Romanowsky-type stain · peripheral blood film: 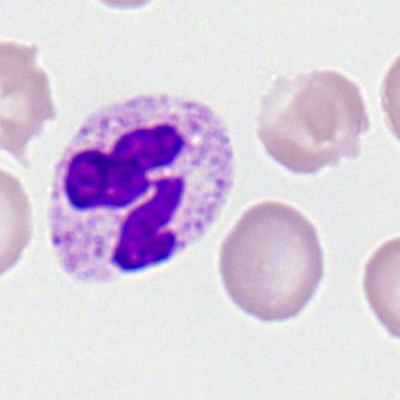 Morphology → polymorphonuclear neutrophil.